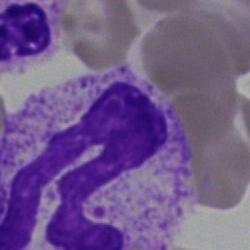
Specimen: bone marrow aspirate smear.
Cell type: neutrophil (segmented).